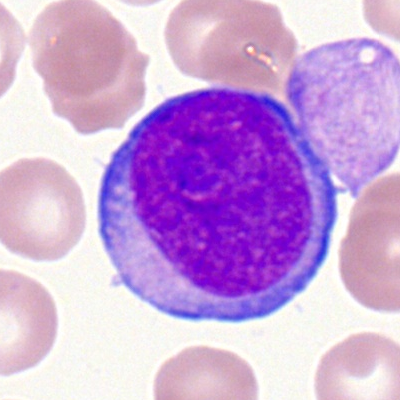 Impression → myeloid blast.